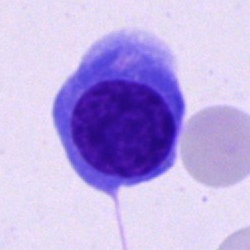 Impression → plasma cell.